Cropped around one cell. Bone marrow smear: 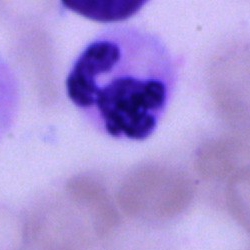 Cell at the center identified as a segmented neutrophil.